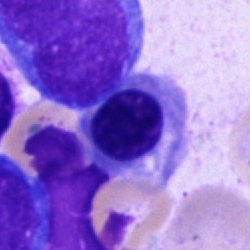 Morphological class — nucleated red cell.